Peripheral blood smear.
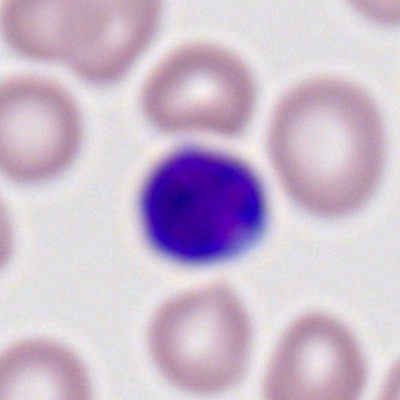

{"cell_type": "lymphocyte", "lineage": "lymphoid"}